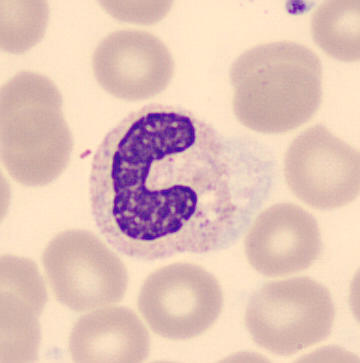

Preparation: Peripheral blood film; 360 by 363 pixels. Q: Identify the cell.
A: This is a band-form neutrophil.